250 by 250 pixels · bone marrow smear.
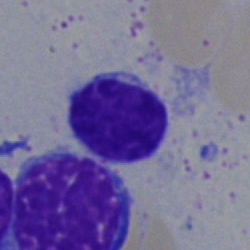 Specimen: bone marrow aspirate smear.
Cell: lymphocyte.
Lineage: lymphoid.